Bone marrow smear — 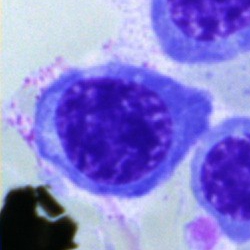Impression — erythroblast.